May-Grünwald-Giemsa/Pappenheim stain. Bone marrow aspirate smear: 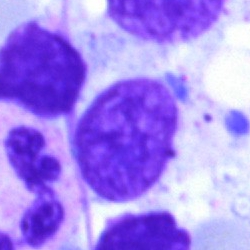

Impression — artefact.